Bone marrow smear.
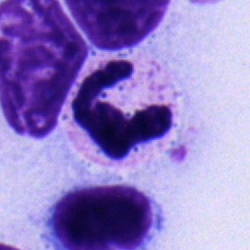Morphology → polymorphonuclear neutrophil.